May-Grünwald-Giemsa/Pappenheim stain · bone marrow smear.
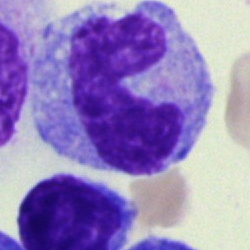
This is a monocyte.